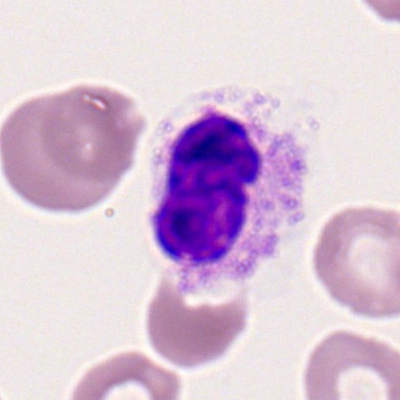Q: What is the morphological classification of this cell?
A: It is a segmented neutrophil.